Bone marrow aspirate smear; May-Grünwald-Giemsa stain; 40× oil immersion — 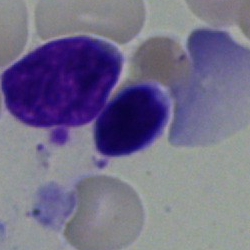

Morphological class — lymphocyte.